Bone marrow aspirate smear
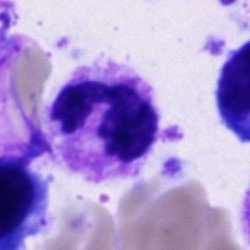This is a neutrophil (segmented).